Bone marrow aspirate smear. Cropped around one cell. 250 by 250 pixels:
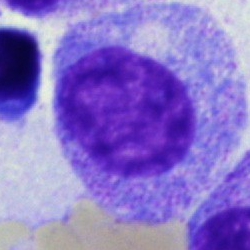

Classification — progranulocyte.